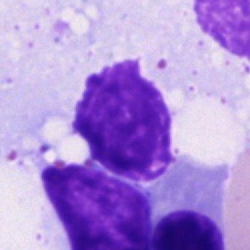Q: What is shown here?
A: It is an artifact.